MGG-stained · bone marrow aspirate smear
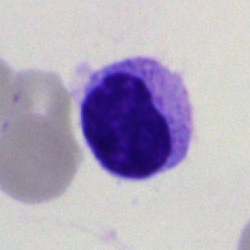 The cell shown is a lymphocyte.